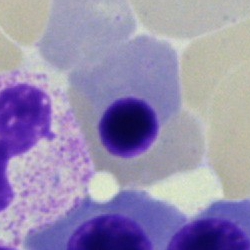
Morphological class: normoblast.